Bone marrow aspirate smear · Pappenheim-stained
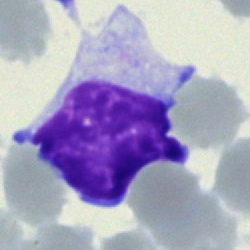
Cell type = lymphocyte.